Image size 250×250 · bone marrow smear · brightfield microscopy, 40× oil immersion.
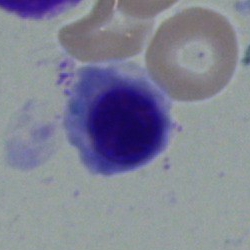

Q: Which cell type is shown here?
A: Normoblast.